MGG-stained · bone marrow smear: 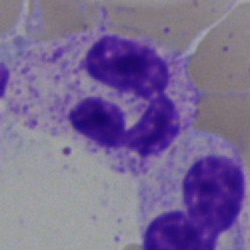
Showing a polymorphonuclear neutrophil.